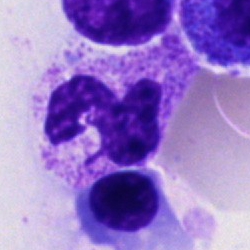Q: What type of cell is this?
A: A neutrophil (segmented).